Bone marrow smear: 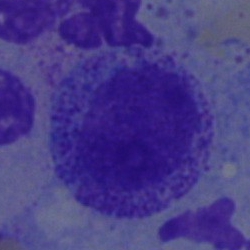
The cell shown is a myelocyte.